40× oil immersion. Bone marrow smear:
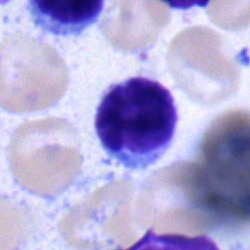 Cell at the center identified as a lymphocyte.